Brightfield microscopy, 40× oil immersion. Bone marrow aspirate smear. 250×250 px:
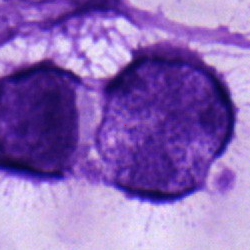

Morphology consistent with a segmented neutrophil.